Bone marrow aspirate smear. 250×250.
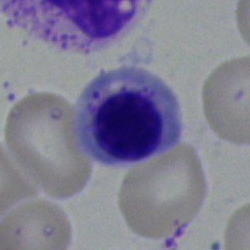 Impression → normoblast.